Bone marrow smear: 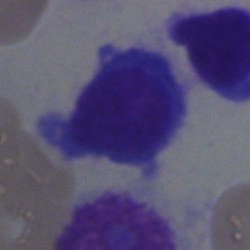
Impression — plasma cell.